Bone marrow smear.
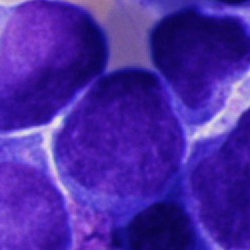 Blast.